Bone marrow smear
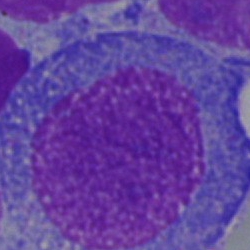Blast.